40× objective, oil immersion. Bone marrow smear. Image size 250×250: 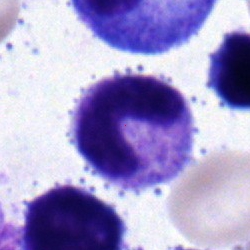This is a band-form neutrophil.